Bone marrow aspirate smear. Field centered on one cell. 40× objective, oil immersion — 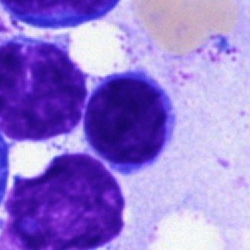

Impression → lymphocyte.